Bone marrow smear. Cell of interest centered in the field: 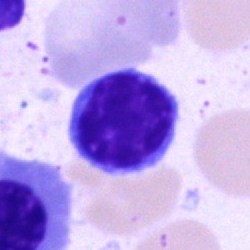
Q: What is the morphological classification of this cell?
A: This is a lymphocyte.